Peripheral blood smear:
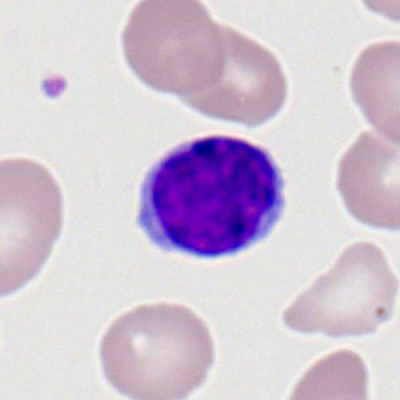Q: What type of cell is this?
A: Lymphocyte.